Bone marrow smear
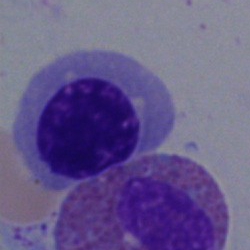 Cell — normoblast.